Image size 250×250. Bone marrow smear — 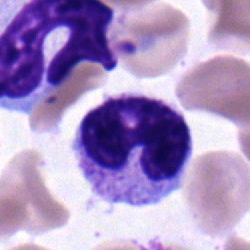 Classification: metamyelocyte.